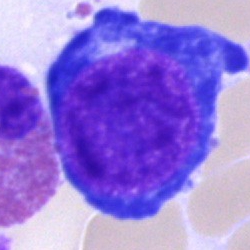
Impression → pronormoblast.